Field centered on one cell · bone marrow aspirate smear.
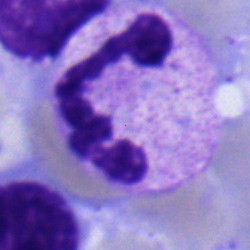

The cell type is polymorphonuclear neutrophil.